MGG-stained; bone marrow aspirate smear: 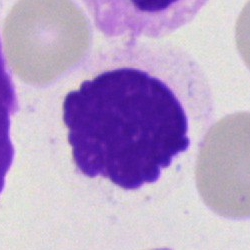

Artefact.